Bone marrow smear — 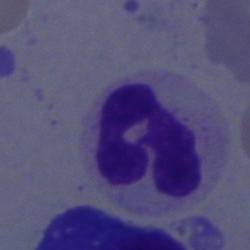

Specimen: bone marrow aspirate smear.
Morphological class: segmented neutrophil.